Peripheral blood film:
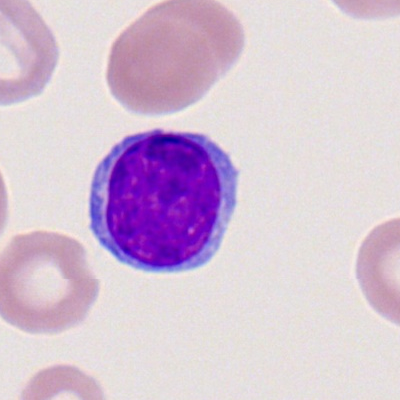
This is a typical lymphocyte.